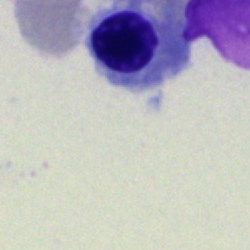
Q: Identify the cell.
A: Normoblast.